Bone marrow aspirate smear — 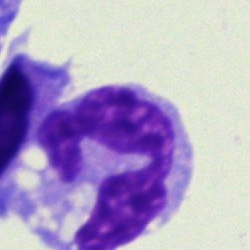Q: What type of cell is this?
A: Monocyte.